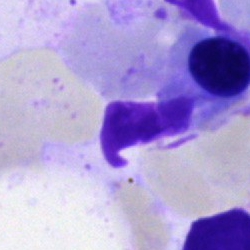 Specimen: bone marrow aspirate smear.
Cell type: artifact.